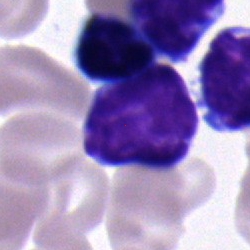

The classification is lymphocyte.